Bone marrow smear
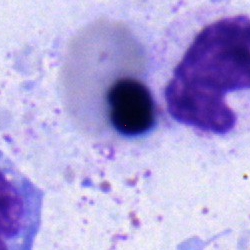 The cell type is erythroblast.